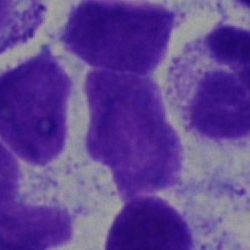

Morphology → artifact.